Image size 250×250 · bone marrow smear.
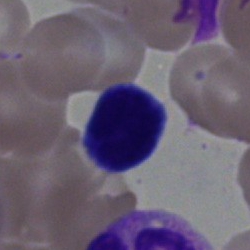 Classification — lymphocyte.